Bone marrow aspirate smear. 250×250. Cropped around one cell: 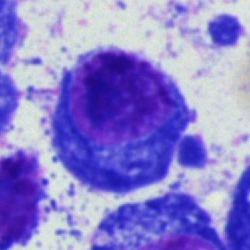
Plasmacyte.